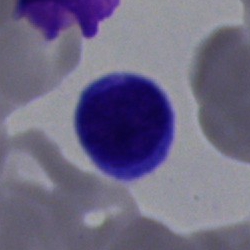 {"cell_type": "lymphocyte", "lineage": "lymphoid"}